40× objective, oil immersion. Bone marrow aspirate smear:
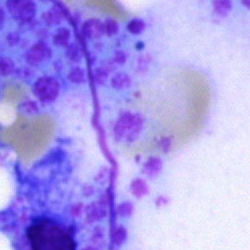

Artifact.